Cropped around one cell. Peripheral blood smear:
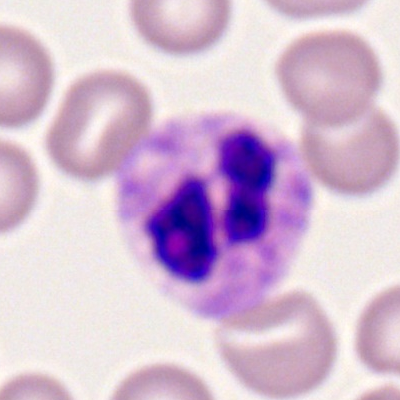

Q: What is the morphological classification of this cell?
A: Polymorphonuclear neutrophil.